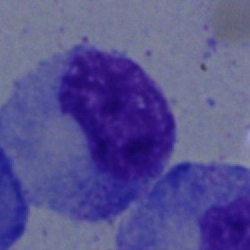

Impression → metamyelocyte.